Peripheral blood film. Cell of interest centered in the field.
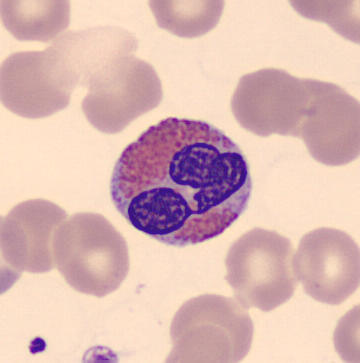
Q: What is the morphological classification of this cell?
A: This is an eosinophilic granulocyte.